Bone marrow smear
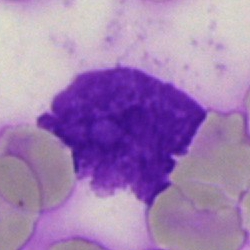

This is an artifact.